Field centered on one cell; bone marrow aspirate smear.
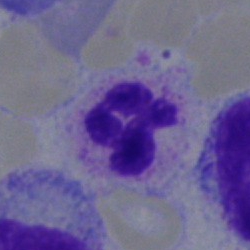
Specimen: bone marrow aspirate smear.
Cell type: segmented neutrophil.
Lineage: myeloid.